Cell of interest centered in the field; bone marrow aspirate smear; 250×250
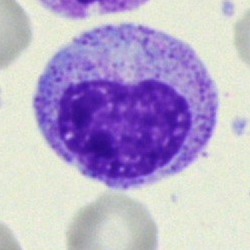
A myelocyte.